Bone marrow aspirate smear.
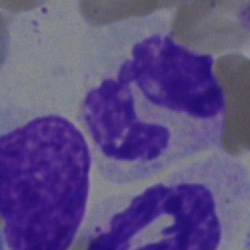 Morphology consistent with a polymorphonuclear neutrophil.